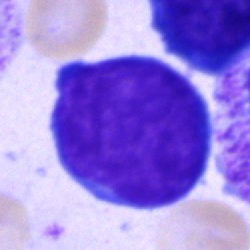

Showing a proerythroblast.